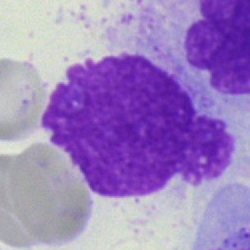

Single-cell crop from a bone marrow smear: artifact.